May-Grünwald-Giemsa/Pappenheim stain. Bone marrow smear:
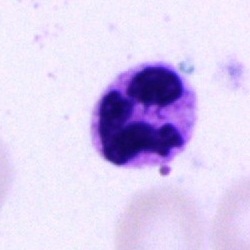Classification: neutrophil (segmented).